Single-cell crop; May-Grünwald-Giemsa stain; bone marrow smear:
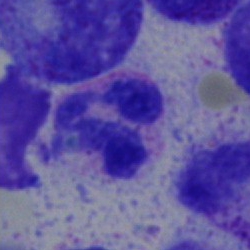

Cell — neutrophil (segmented).